Pappenheim-stained · bone marrow smear · cell of interest centered in the field.
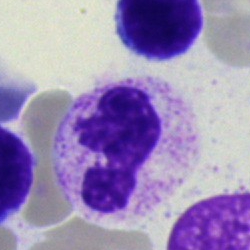 A polymorphonuclear neutrophil.